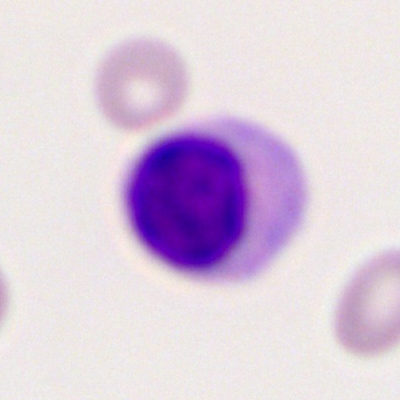

Cell type — typical lymphocyte.